Bone marrow smear · brightfield microscopy, 40× oil immersion
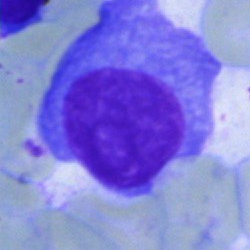 Cell at the center identified as a plasmacyte.